Bone marrow aspirate smear. MGG-stained. Cell of interest centered in the field:
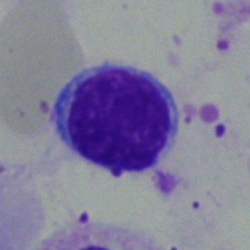

Q: What is shown here?
A: It is a lymphocyte.